Peripheral blood film: 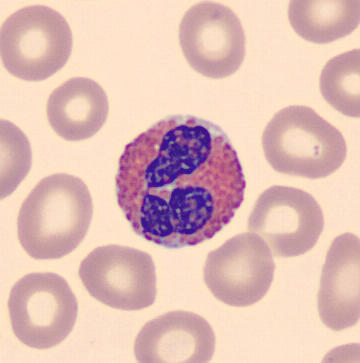

Q: What is this?
A: It is an eosinophil.